Peripheral blood smear — 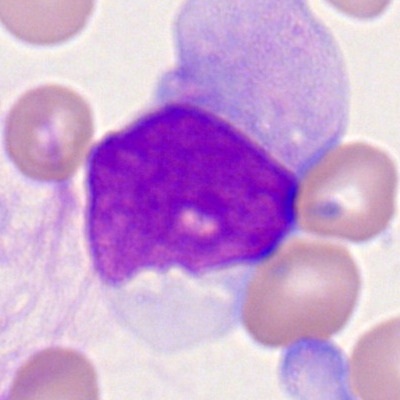 Q: What is shown here?
A: It is a monoblast.